MGG-stained · 250×250 · bone marrow smear: 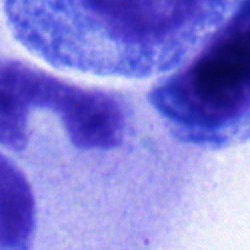

Q: Identify the cell.
A: A promyelocyte.